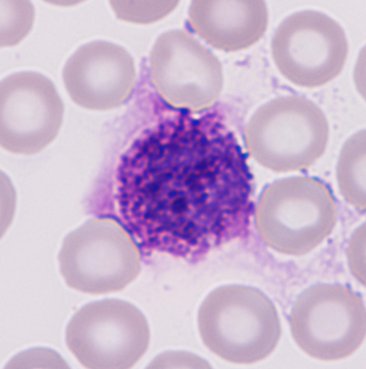Q: What cell is this?
A: Basophil.